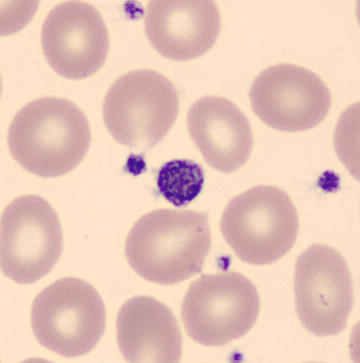

Peripheral blood smear · automated cell imaging (CellaVision DM96).
Morphological class — thrombocyte.